Bone marrow smear
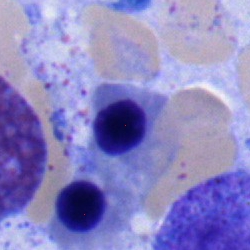Q: Which cell type is shown here?
A: It is a nucleated red cell.